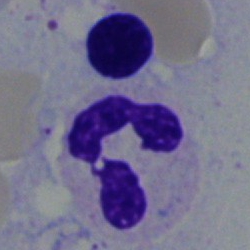

The classification is segmented neutrophil.